Bone marrow aspirate smear. May-Grünwald-Giemsa/Pappenheim stain
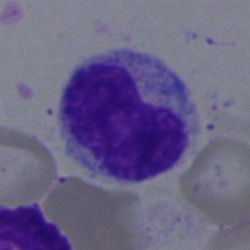 Morphology consistent with a metamyelocyte.